Bone marrow aspirate smear; 40× oil immersion:
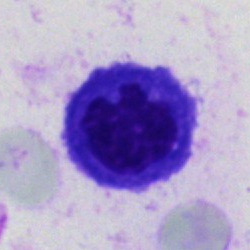
Q: What type of cell is this?
A: Nucleated red cell.